Brightfield microscopy, 40× oil immersion · bone marrow smear.
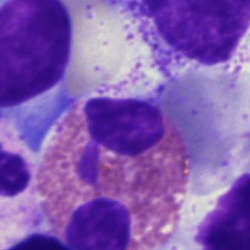

Showing an eosinophil.